Bone marrow aspirate smear; image size 250×250; cropped around one cell: 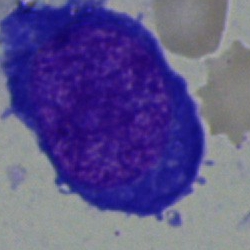 Morphology → proerythroblast.